Bone marrow smear
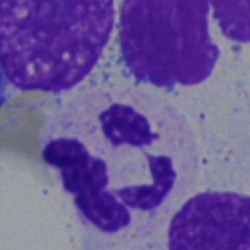 Morphology → polymorphonuclear neutrophil.